Peripheral blood smear — 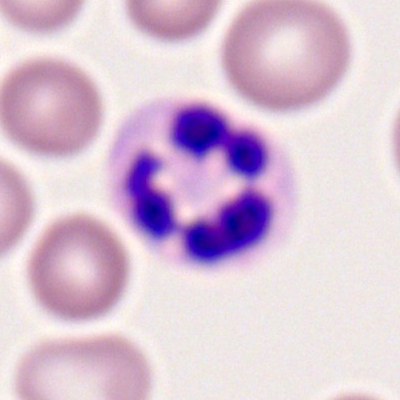

{"cell_type": "segmented neutrophil"}